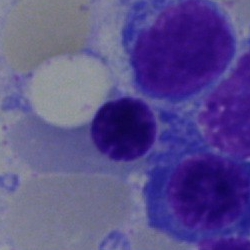

Bone marrow smear showing a nucleated red blood cell.